Bone marrow smear:
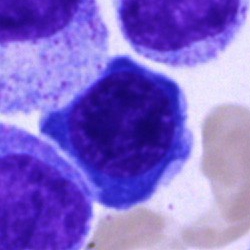
This is a normoblast.